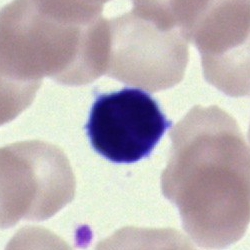 {"cell_type": "artefact"}